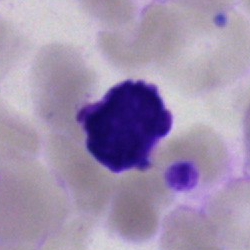Impression — lymphocyte.